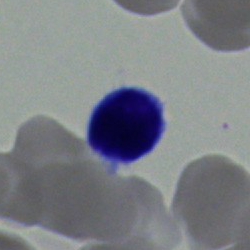
Specimen: bone marrow aspirate smear.
Cell: lymphocyte.